Bone marrow smear: 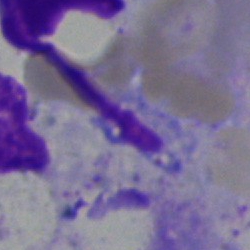Q: What is shown here?
A: An artifact.